Brightfield, 40× oil-immersion objective. Single-cell crop. Bone marrow aspirate smear.
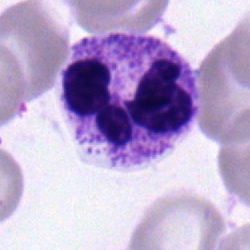
The classification is polymorphonuclear neutrophil.